Bone marrow aspirate smear
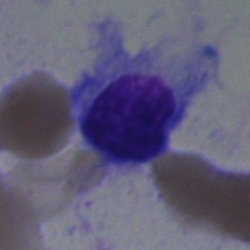
The cell is lymphocyte.